Bone marrow smear. 40× objective, oil immersion. MGG-stained — 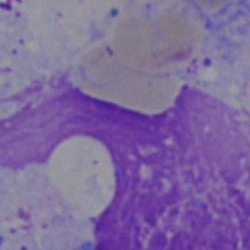

This is an artefact.